Bone marrow aspirate smear; 40× oil immersion: 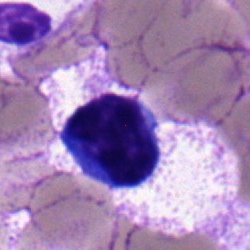 Q: What is the morphological classification of this cell?
A: It is a lymphocyte.